Bone marrow smear · MGG-stained · 250 by 250 pixels:
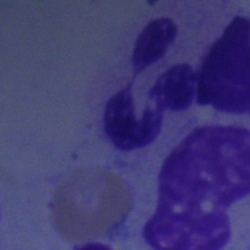Specimen: bone marrow aspirate smear.
Cell type: neutrophil (segmented).
Lineage: myeloid.